Bone marrow aspirate smear; field centered on one cell
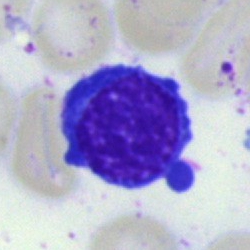

Morphology → erythroblast.